Bone marrow smear · May-Grünwald-Giemsa/Pappenheim stain · cell of interest centered in the field — 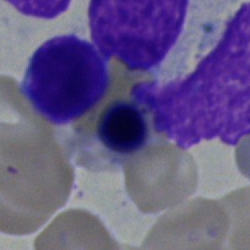The morphological class is erythroblast.